360×363 · peripheral blood smear:
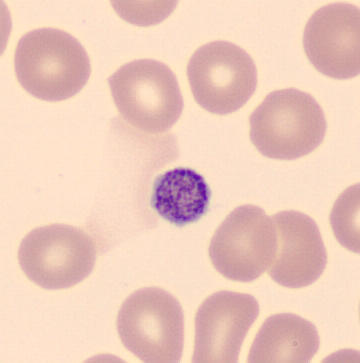
Q: What is shown here?
A: It is a platelet.